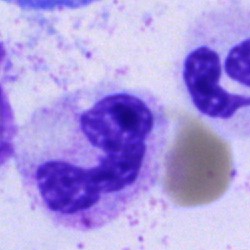Q: Which cell type is shown here?
A: A neutrophil (segmented).